Bone marrow aspirate smear.
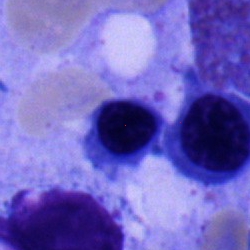

An erythroblast.